Field centered on one cell; bone marrow smear; brightfield microscopy, 40× oil immersion:
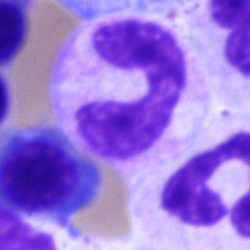Morphology → neutrophil (band).